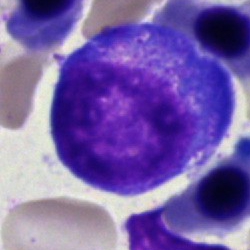

The cell shown is a plasmacyte.